40× oil immersion. Bone marrow smear
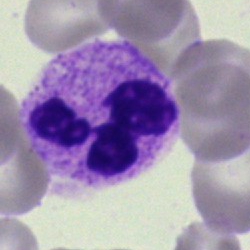
Specimen: bone marrow smear.
Cell type: neutrophil (segmented).
Lineage: myeloid.